MGG-stained · bone marrow aspirate smear — 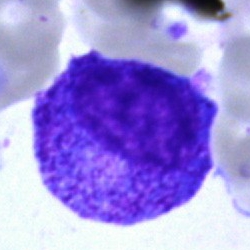

Impression — promyelocyte.